Bone marrow aspirate smear; Pappenheim-stained; cell of interest centered in the field
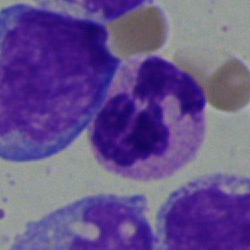{"cell_type": "neutrophil (segmented)", "lineage": "myeloid"}